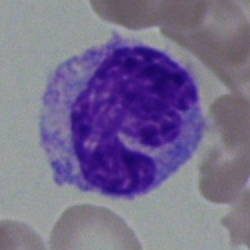{"cell_type": "monocyte", "lineage": "myeloid"}